May-Grünwald-Giemsa stain. Bone marrow smear. Single-cell crop:
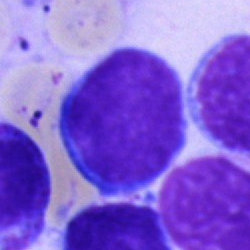

Blast.